Bone marrow smear.
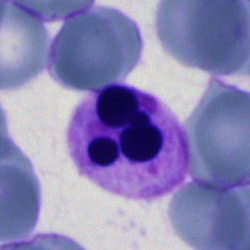 Cell at the center identified as a polymorphonuclear neutrophil.